Bone marrow aspirate smear
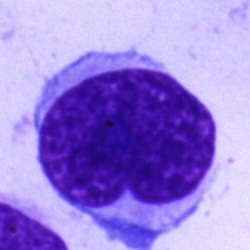

Cell at the center identified as a blast.